Bone marrow aspirate smear.
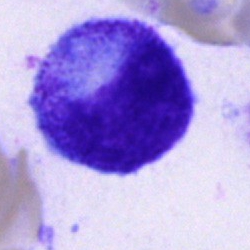
Q: Which cell type is shown here?
A: Progranulocyte.